Bone marrow aspirate smear; Pappenheim-stained
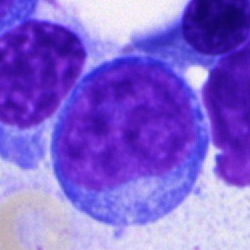 Cell at the center identified as a blast.